Pappenheim-stained · bone marrow aspirate smear
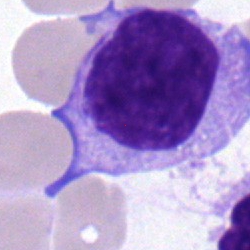Morphology consistent with a lymphocyte.